250×250 px; cell of interest centered in the field; bone marrow smear
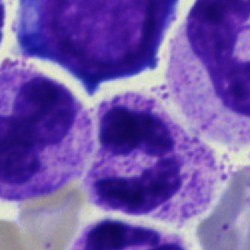 Cell type = segmented neutrophil.